Bone marrow aspirate smear: 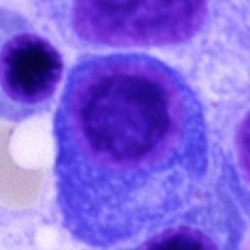
Morphology — plasmacyte.